Cropped around one cell · bone marrow smear:
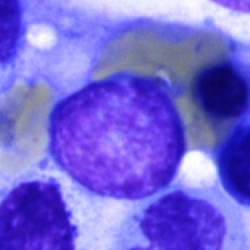
Cell at the center identified as a blast.